Bone marrow aspirate smear: 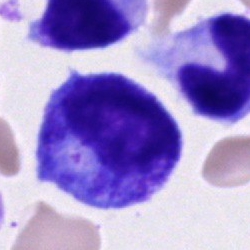

A progranulocyte.